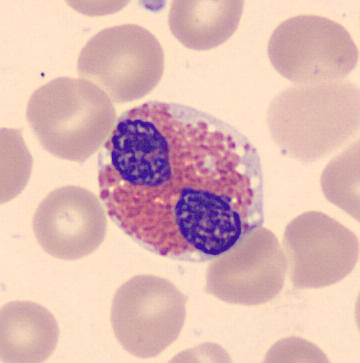 Q: What cell is this?
A: This is an eosinophil.